Bone marrow aspirate smear; 40× oil immersion; 250 by 250 pixels
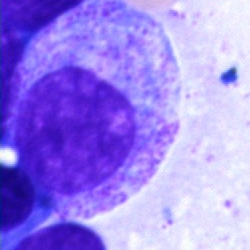Classification = progranulocyte.